Bone marrow smear
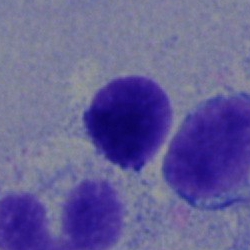Showing a lymphocyte.